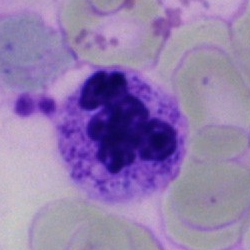

Q: What cell is this?
A: A neutrophil (segmented).